40× objective, oil immersion; bone marrow smear
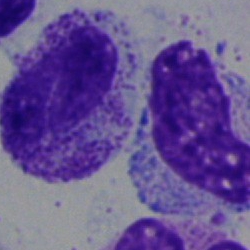

Myelocyte.